Bone marrow aspirate smear: 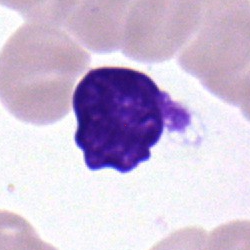 Cell type — lymphocyte.